Bone marrow aspirate smear:
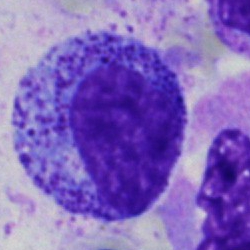
Q: What is shown here?
A: Progranulocyte.